Bone marrow smear
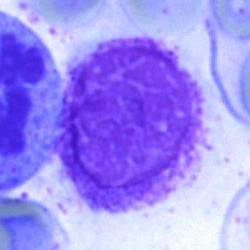Q: What is shown here?
A: Unidentifiable cell.